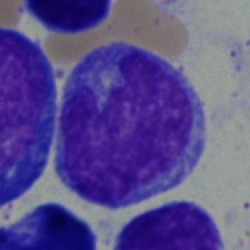 Morphology → blast cell.